Bone marrow smear · single-cell crop · MGG-stained.
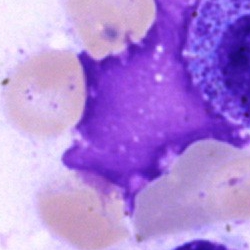 Showing an artefact.